40× oil immersion; May-Grünwald-Giemsa/Pappenheim stain; bone marrow aspirate smear
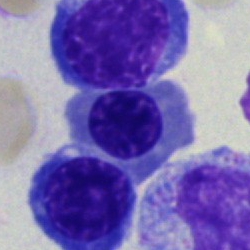Impression — nucleated red cell.